MGG-stained; bone marrow aspirate smear:
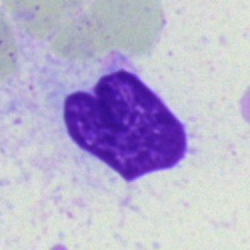
Impression → artefact.